Peripheral blood film:
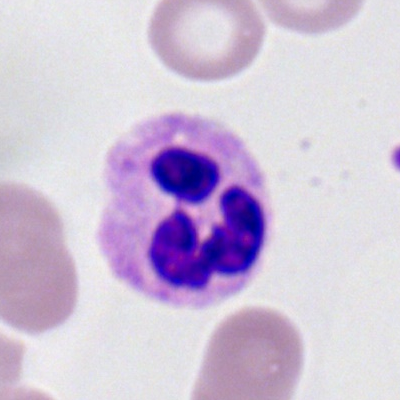 Q: What type of cell is this?
A: A segmented neutrophil.